Bone marrow aspirate smear:
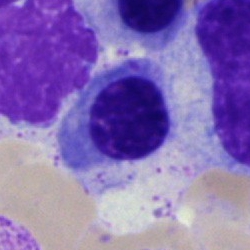 {"cell_type": "normoblast", "lineage": "erythroid"}